Bone marrow smear
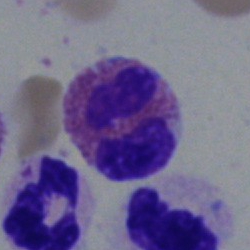

Cell at the center identified as an eosinophil.